Bone marrow aspirate smear:
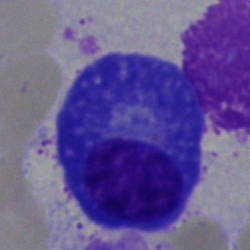 Morphology → plasmacyte.